Bone marrow aspirate smear:
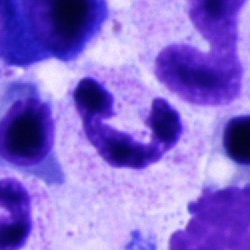

Cell type: segmented neutrophil.